Bone marrow smear — 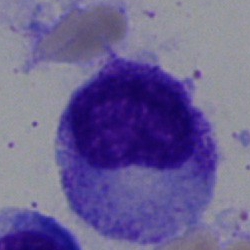 Morphological class = promyelocyte.